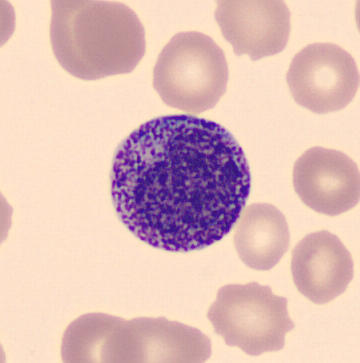 May Grünwald-Giemsa stain. Peripheral blood smear.

{"cell_type": "promyelocyte", "lineage": "myeloid"}